Cell of interest centered in the field · bone marrow aspirate smear · brightfield, 40× oil-immersion objective
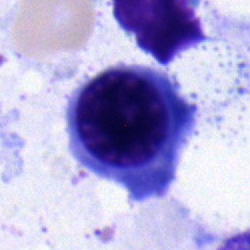 Impression → nucleated red blood cell.